Cell of interest centered in the field; bone marrow smear:
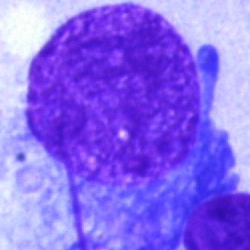
The classification is artifact.